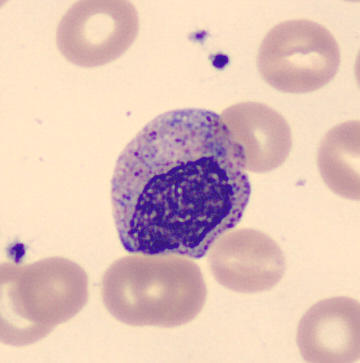 Q: What is the morphological classification of this cell?
A: Metamyelocyte.